Bone marrow aspirate smear; single-cell crop: 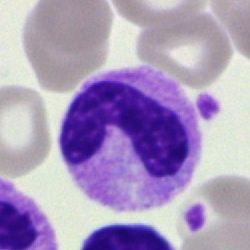

The cell shown is a band-form neutrophil.